Bone marrow smear — 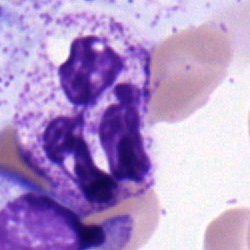

Impression → segmented neutrophil.